Bone marrow smear · 250 by 250 pixels · Pappenheim-stained
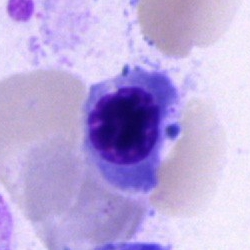

Normoblast.